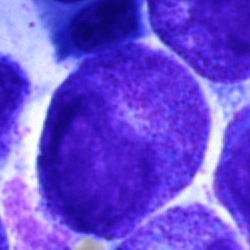

Specimen: bone marrow smear.
Cell type: promyelocyte.
Lineage: myeloid.